Bone marrow aspirate smear:
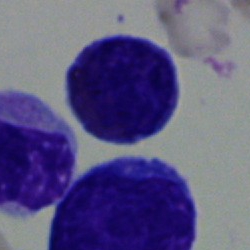{"cell_type": "lymphocyte", "lineage": "lymphoid"}